250 by 250 pixels; brightfield, 40× oil-immersion objective; bone marrow smear
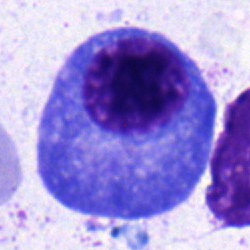

Morphology consistent with a plasmacyte.